250×250 px. Bone marrow aspirate smear. Brightfield, 40× oil-immersion objective
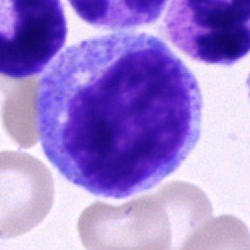
This is a progranulocyte.